Bone marrow aspirate smear.
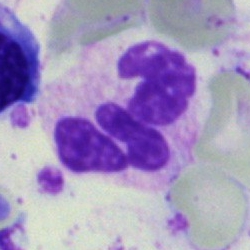
Morphology — polymorphonuclear neutrophil.